Cell of interest centered in the field; bone marrow aspirate smear; 40× oil immersion.
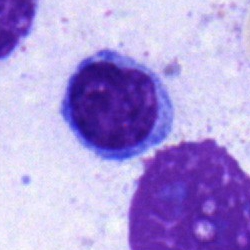

Q: What is shown here?
A: Lymphocyte.